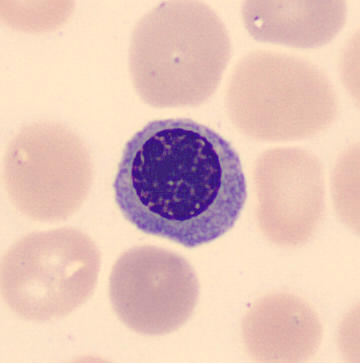{"cell_type": "erythroblast"}

Preparation: May Grünwald-Giemsa stain · peripheral blood smear.